Peripheral blood film: 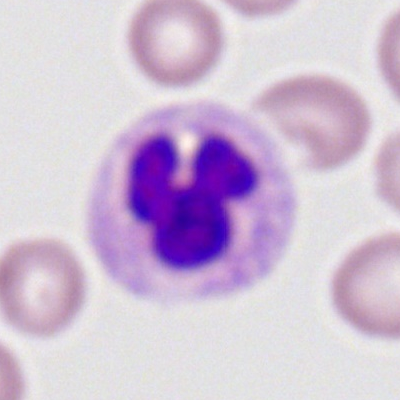
Specimen: peripheral blood smear.
Cell: segmented neutrophil.
Lineage: myeloid.